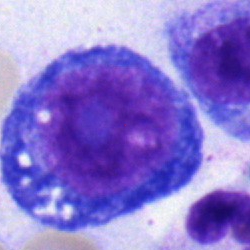 Q: What cell is this?
A: This is a pronormoblast.